Bone marrow smear: 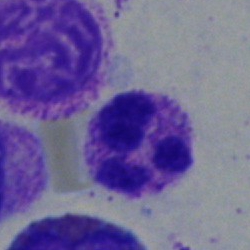

Q: What type of cell is this?
A: Polymorphonuclear neutrophil.